Bone marrow smear
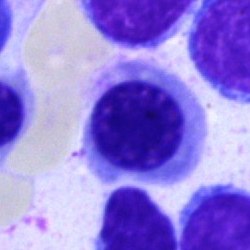
Morphology consistent with an erythroblast.